Bone marrow smear · MGG-stained.
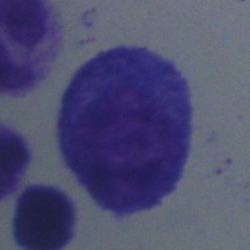 Q: What is shown here?
A: This is a progranulocyte.